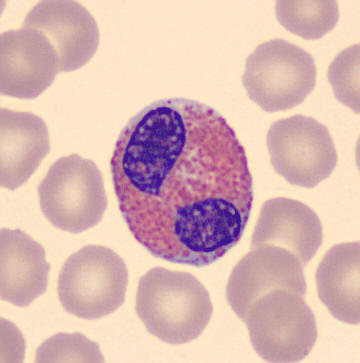
Acquisition: Peripheral blood film.
An eosinophil.